Bone marrow smear · May-Grünwald-Giemsa stain.
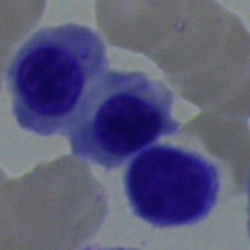Showing a nucleated red blood cell.